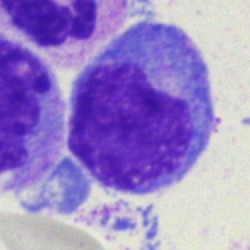
Specimen: bone marrow smear.
Cell: monocyte.